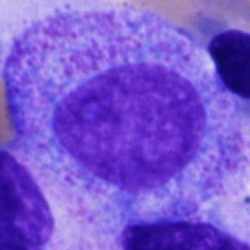 Cell = promyelocyte.